Bone marrow smear — 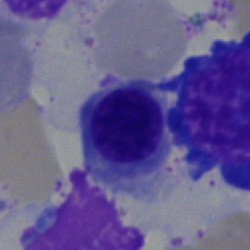
Morphology consistent with a normoblast.